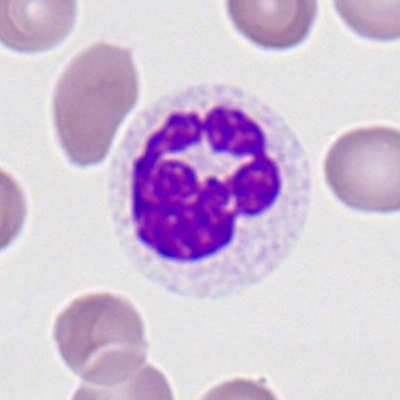
Segmented neutrophil.